Bone marrow smear. 250 by 250 pixels: 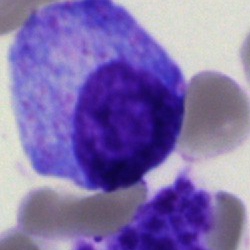{"cell_type": "progranulocyte", "lineage": "myeloid"}